250×250 px · field centered on one cell · bone marrow aspirate smear.
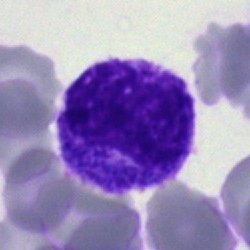
Morphology → myelocyte.